Bone marrow smear:
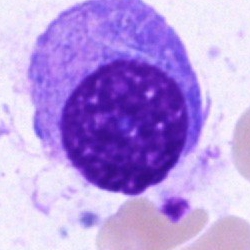

Morphology → plasmacyte.